Single-cell crop; Pappenheim-stained; bone marrow smear
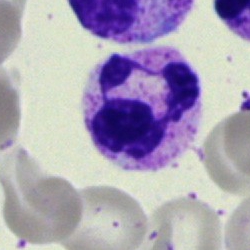 Morphology → neutrophil (segmented).